Peripheral blood smear
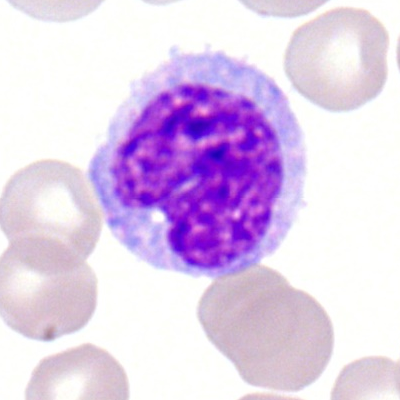

Specimen: peripheral blood film.
Classification: monocyte.
Lineage: myeloid.